Bone marrow smear · 250×250:
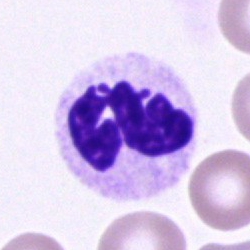Cell — neutrophil (segmented).